Bone marrow aspirate smear. 250×250. 40× oil immersion: 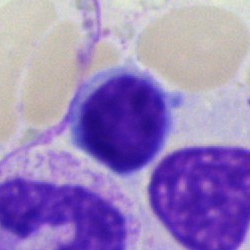

This is a lymphocyte.